Bone marrow aspirate smear.
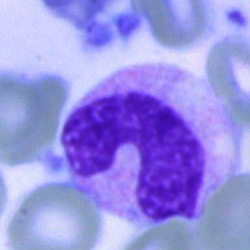 Morphological class = band-form neutrophil.